Peripheral blood smear:
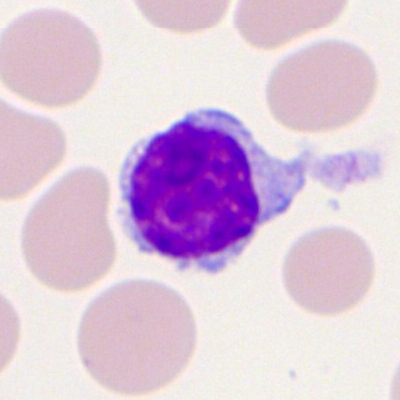
The cell type is typical lymphocyte.